40× objective, oil immersion; bone marrow aspirate smear.
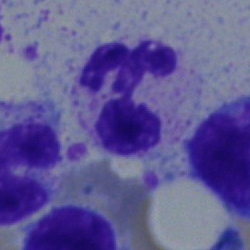Cell at the center identified as a polymorphonuclear neutrophil.